Single-cell crop; bone marrow aspirate smear; 40× oil immersion
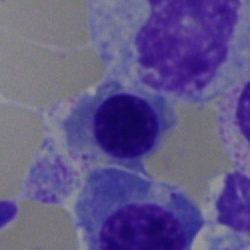The cell type is normoblast.